Bone marrow smear
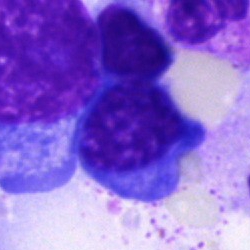
The cell type is plasmacyte.